Cell of interest centered in the field; bone marrow aspirate smear
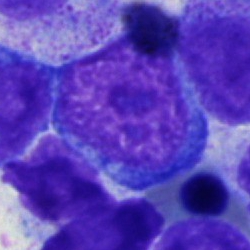 Cell type — proerythroblast.